Bone marrow aspirate smear:
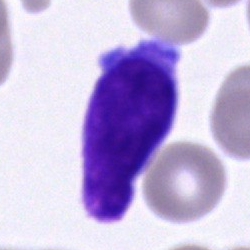Morphological class = lymphocyte.